Bone marrow smear:
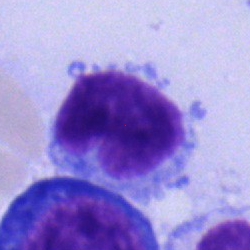
Q: What is the morphological classification of this cell?
A: This is a lymphocyte.